Bone marrow smear
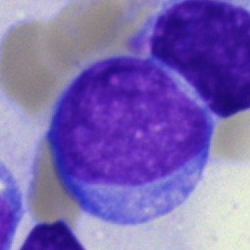 This is a blast cell.